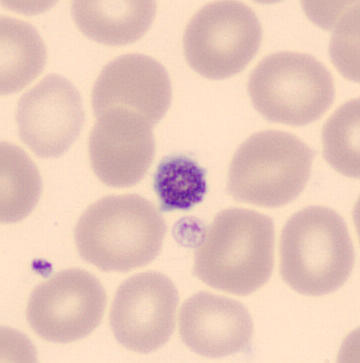 Specimen: peripheral blood film.
Morphological class: platelet.